Bone marrow aspirate smear. Brightfield microscopy, 40× oil immersion. MGG-stained.
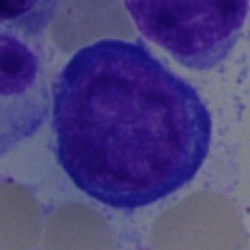
A nucleated red blood cell.